Bone marrow smear — 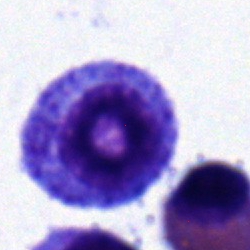

Morphological class = progranulocyte.